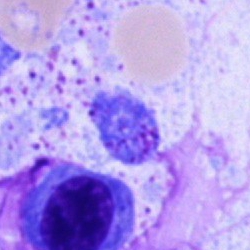

Q: What is shown here?
A: An artefact.